MGG-stained; bone marrow aspirate smear — 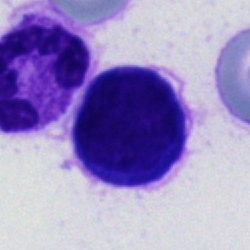This is an unidentifiable cell.